Bone marrow aspirate smear; cell of interest centered in the field — 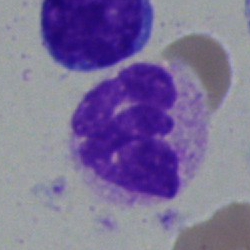
A neutrophil (segmented).